Bone marrow smear:
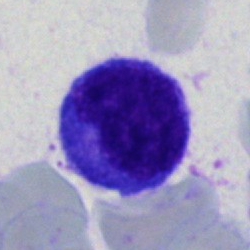A lymphocyte.